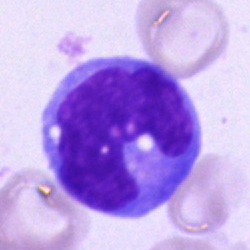

Morphological class = monocyte.